Peripheral blood film · Romanowsky stain: 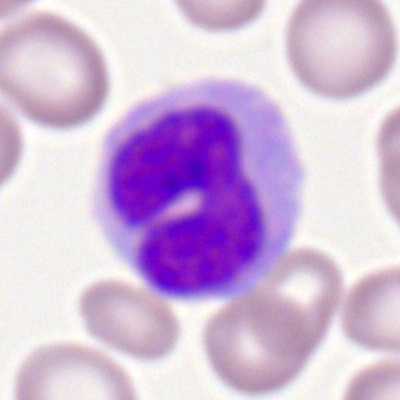Q: What type of cell is this?
A: A monocyte.